Bone marrow smear · field centered on one cell
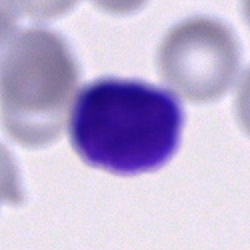 This is an unidentifiable cell.